Cropped around one cell · bone marrow smear.
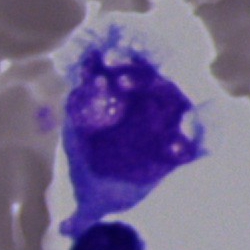Specimen: bone marrow smear.
Morphological class: artifact.